Bone marrow aspirate smear — 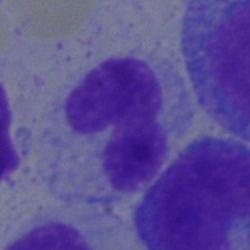The classification is band neutrophil.